250×250. Bone marrow smear.
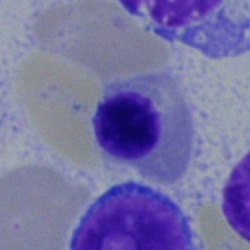
Q: Which cell type is shown here?
A: This is an erythroblast.